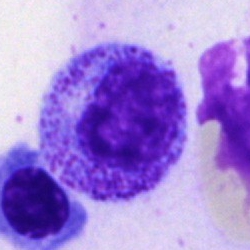 Q: What type of cell is this?
A: Promyelocyte.